MGG-stained. 40× objective, oil immersion. Bone marrow aspirate smear — 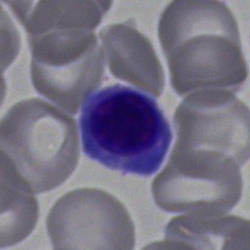Morphology — normoblast.